Field centered on one cell · bone marrow aspirate smear · brightfield, 40× oil-immersion objective
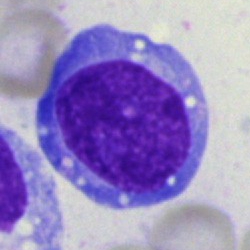 A blast.